Cropped around one cell; bone marrow aspirate smear:
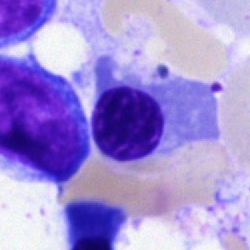 A nucleated red cell.